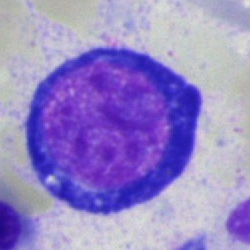
Specimen: bone marrow smear.
Morphological class: pronormoblast.
Lineage: erythroid.